Bone marrow aspirate smear:
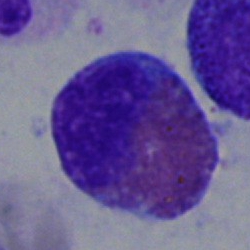
Specimen: bone marrow aspirate smear.
Cell: eosinophilic granulocyte.
Lineage: myeloid.